Bone marrow aspirate smear:
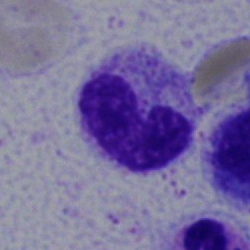
This is a stab cell.